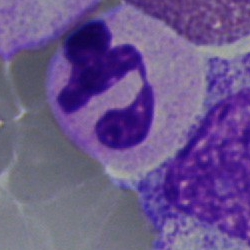
Classification = neutrophil (segmented).